Pappenheim-stained. Bone marrow smear:
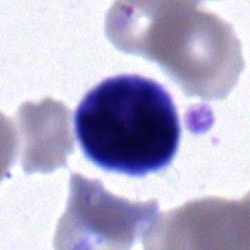Specimen: bone marrow aspirate smear.
Cell: lymphocyte.